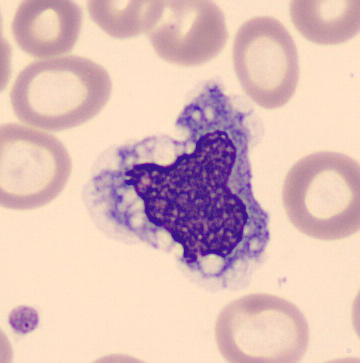Preparation: Peripheral blood smear. May-Grünwald-Giemsa-stained. 360 by 363 pixels. Morphological class = monocyte.